Bone marrow smear; cropped around one cell; May-Grünwald-Giemsa stain: 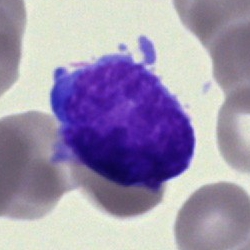Blast.